Bone marrow aspirate smear · single-cell crop — 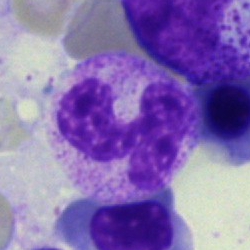 Morphology — stab cell.